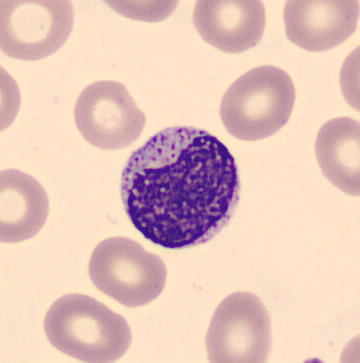 Image size 360×363.
Specimen: peripheral blood film.
Morphological class: metamyelocyte.